Cropped around one cell; bone marrow aspirate smear
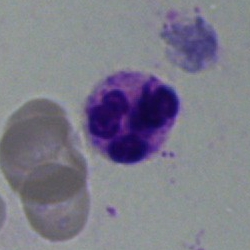 {"cell_type": "segmented neutrophil", "lineage": "myeloid"}